Brightfield microscopy, 40× oil immersion. Bone marrow smear — 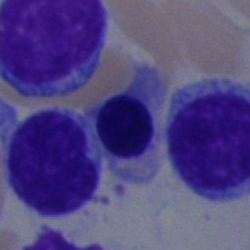Morphology → nucleated red cell.